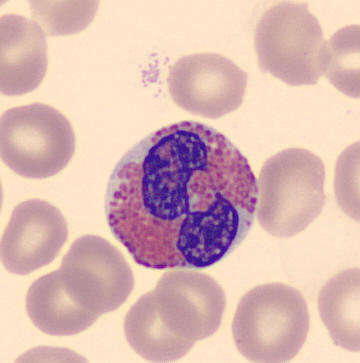
May Grünwald-Giemsa stain · single-cell crop.

Specimen: peripheral blood smear.
Classification: eosinophilic granulocyte.